Bone marrow aspirate smear
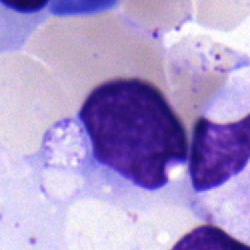Q: Which cell type is shown here?
A: It is a lymphocyte.